Bone marrow smear; cropped around one cell.
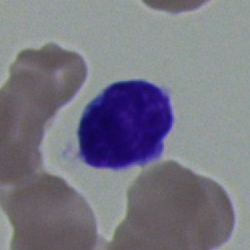

Morphology consistent with a lymphocyte.